40× oil immersion; bone marrow aspirate smear.
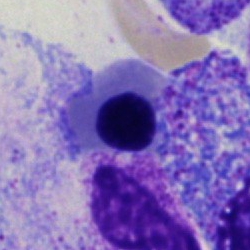
Nucleated red cell.